Brightfield, 40× oil-immersion objective; bone marrow smear — 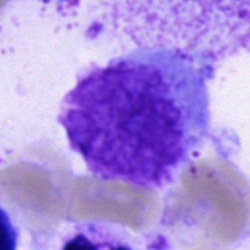
Showing an artefact.